Cell of interest centered in the field. Bone marrow aspirate smear:
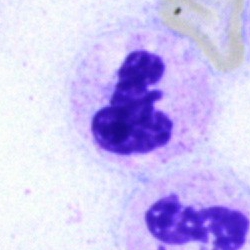

Q: Identify the cell.
A: This is a polymorphonuclear neutrophil.